Bone marrow aspirate smear · cropped around one cell:
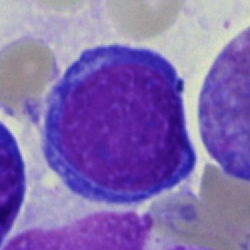Cell at the center identified as a pronormoblast.